Brightfield microscopy, 40× oil immersion; bone marrow smear:
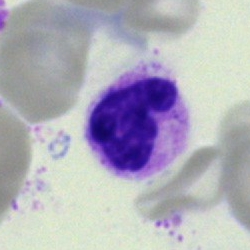 Q: Identify the cell.
A: It is a neutrophil (segmented).